Bone marrow aspirate smear: 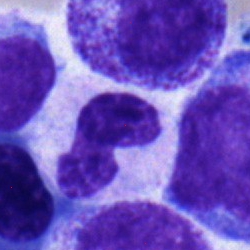Morphology — band-form neutrophil.